Image size 250×250; bone marrow smear.
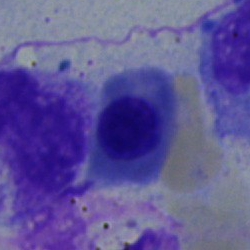Morphology consistent with a nucleated red cell.